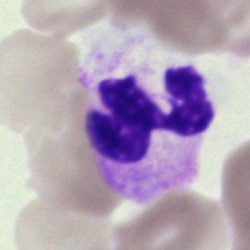 Morphology — segmented neutrophil.